250×250; bone marrow smear
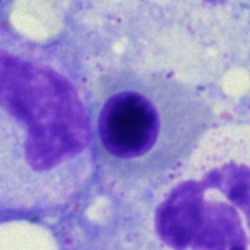A nucleated red cell.